Bone marrow aspirate smear; May-Grünwald-Giemsa stain:
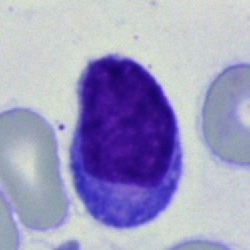 Morphology → blast.